Bone marrow aspirate smear: 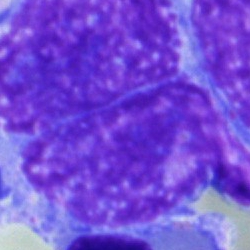Morphology consistent with a blast.